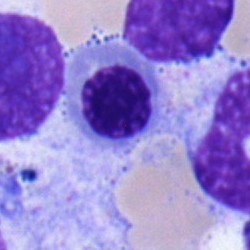Nucleated red cell.